Field centered on one cell. Peripheral blood smear.
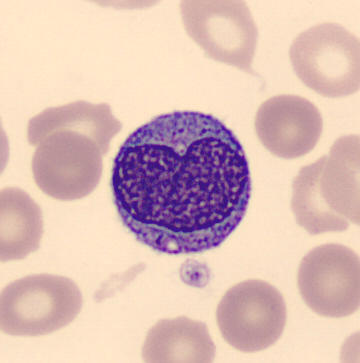
Morphology consistent with a monocyte.